Bone marrow aspirate smear. Field centered on one cell — 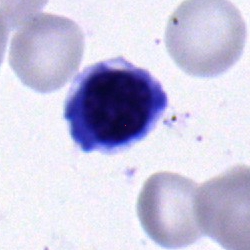 The morphological class is nucleated red blood cell.